Bone marrow aspirate smear
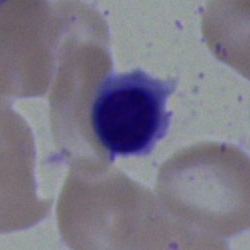 Cell type = normoblast.